Bone marrow aspirate smear; May-Grünwald-Giemsa stain
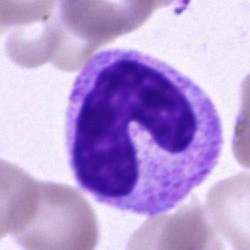
{"cell_type": "band-form neutrophil", "lineage": "myeloid"}